Bone marrow smear: 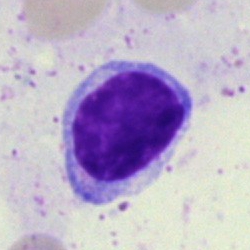

Lymphocyte.